Peripheral blood smear:
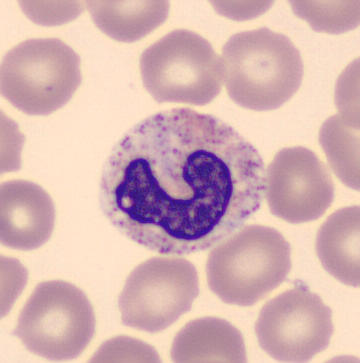 The cell type is stab cell.